Pappenheim-stained. Image size 250×250. Bone marrow smear.
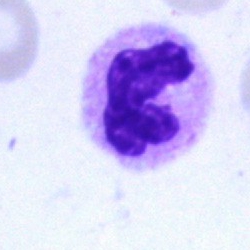Polymorphonuclear neutrophil.